Peripheral blood smear — 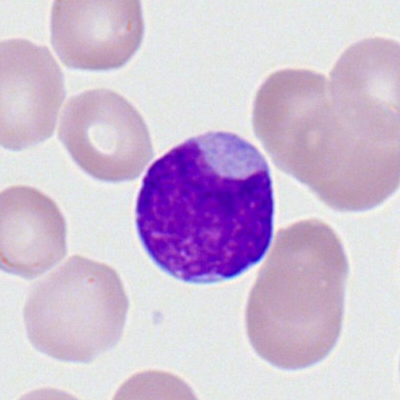{"cell_type": "myeloid blast", "lineage": "myeloid"}